Bone marrow aspirate smear
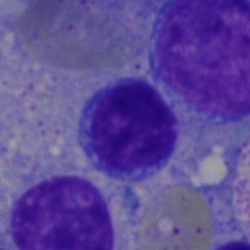 Q: Which cell type is shown here?
A: This is a lymphocyte.